Bone marrow smear
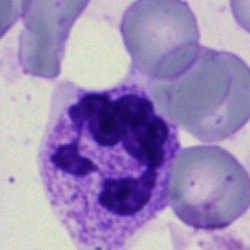

This is a polymorphonuclear neutrophil.